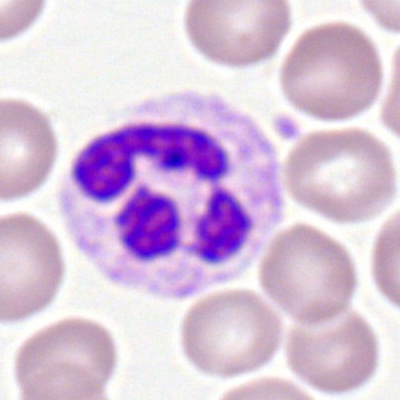Morphological class: segmented neutrophil.